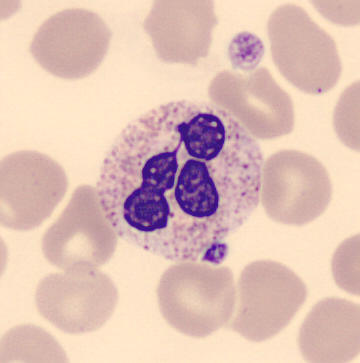 The cell is neutrophil (segmented).

Image: MGG-stained · peripheral blood film.